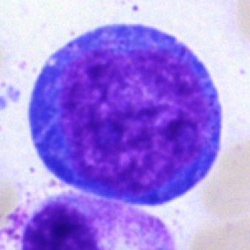

The cell shown is a proerythroblast.